Bone marrow smear: 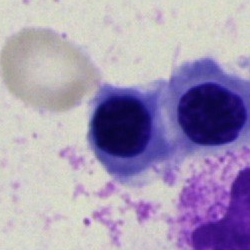

Q: What is shown here?
A: A normoblast.